100× objective, oil immersion; peripheral blood film — 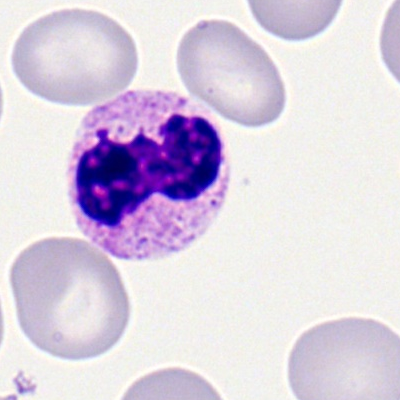

Q: Which cell type is shown here?
A: Polymorphonuclear neutrophil.